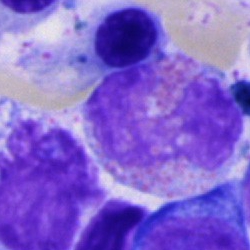
Morphology — eosinophil.